Bone marrow smear
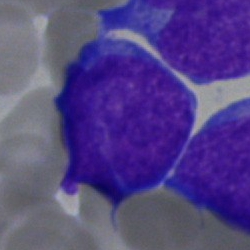 Specimen: bone marrow smear.
Classification: blast.